Bone marrow aspirate smear: 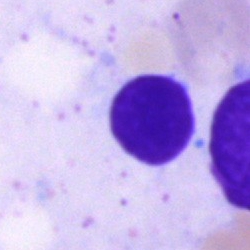
Cell: artefact.